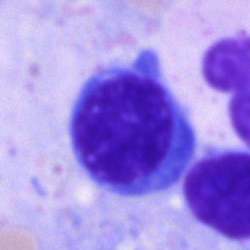
Normoblast.